Single-cell crop; bone marrow smear
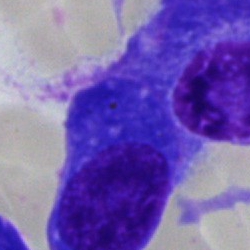
{"cell_type": "plasma cell"}